May-Grünwald-Giemsa stain. Bone marrow smear — 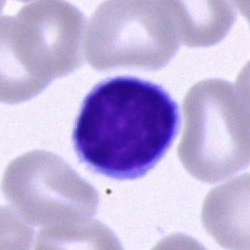 A lymphocyte.